Bone marrow smear · single-cell crop:
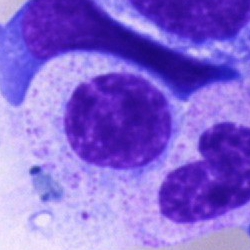 Impression → myelocyte.